Bone marrow aspirate smear · 250×250 — 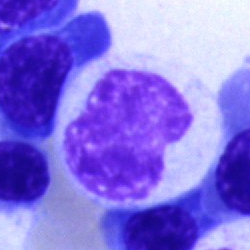Morphological class: metamyelocyte.